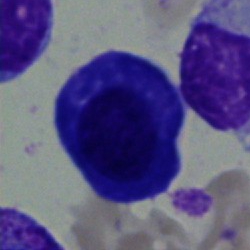

Morphology — plasma cell.